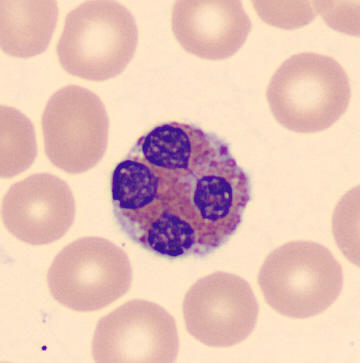 The cell shown is an eosinophil.
Peripheral blood film.